Bone marrow aspirate smear
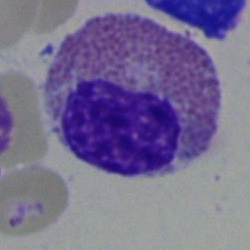An eosinophil.